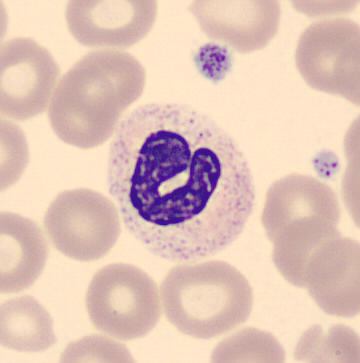

Preparation: 360×363 · peripheral blood film.

Morphology consistent with a band neutrophil.